Bone marrow smear — 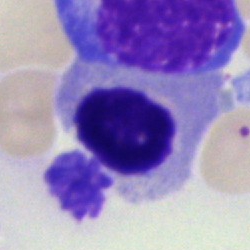 {"cell_type": "nucleated red cell"}